250×250; bone marrow aspirate smear; Pappenheim-stained.
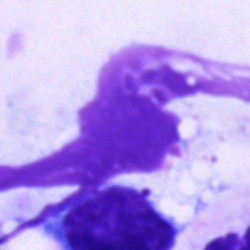

Artefact.